May-Grünwald-Giemsa/Pappenheim stain. Cell of interest centered in the field. Bone marrow aspirate smear.
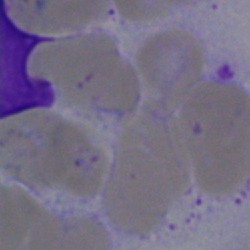

An artifact.